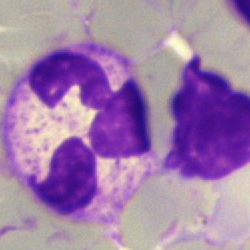

Showing a neutrophil (segmented).